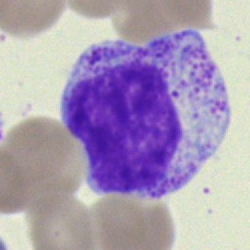

Showing a myelocyte.